Bone marrow aspirate smear: 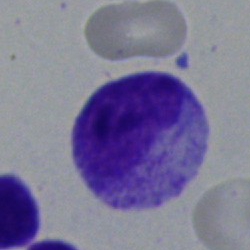{"cell_type": "promyelocyte", "lineage": "myeloid"}